Bone marrow aspirate smear
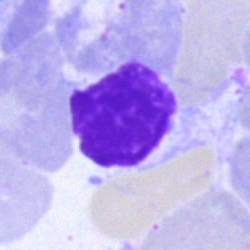Morphology — artifact.